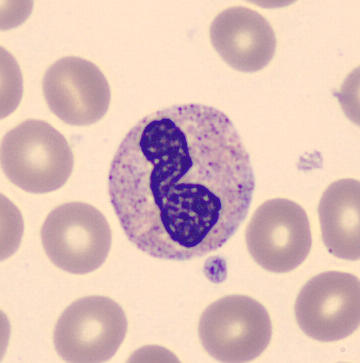Acquisition: Peripheral blood smear. Cell of interest centered in the field.

Q: Which cell type is shown here?
A: This is a neutrophil (band).